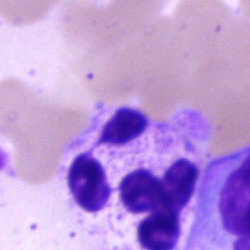 Cell = polymorphonuclear neutrophil.